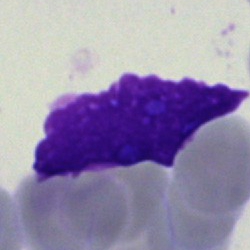Q: What is shown here?
A: Artifact.